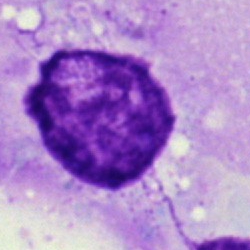Classification — artefact.